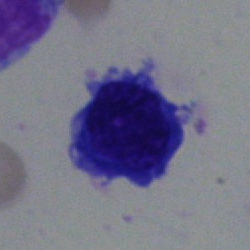 Morphology consistent with a nucleated red cell.